Single-cell crop. Bone marrow aspirate smear. Brightfield microscopy, 40× oil immersion
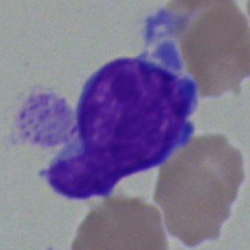Cell type: blast cell.